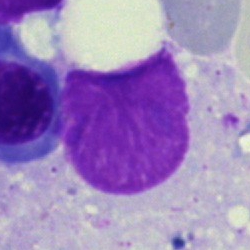

Cell: artefact.